Bone marrow smear. Cropped around one cell. 40× objective, oil immersion.
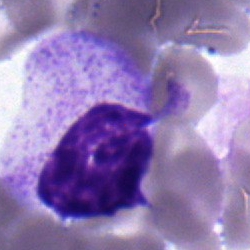

Morphology — monocyte.